250×250 px. Brightfield microscopy, 40× oil immersion. Bone marrow smear.
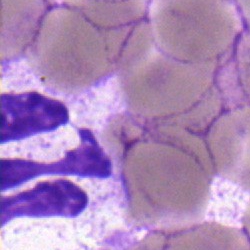

{"cell_type": "neutrophil (segmented)"}